Bone marrow aspirate smear.
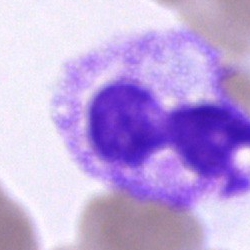Cell: polymorphonuclear neutrophil.